Bone marrow aspirate smear. 250×250: 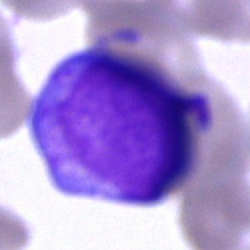

Blast cell.